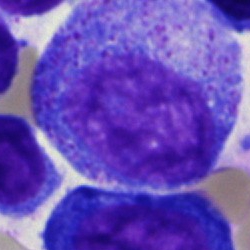The cell shown is a promyelocyte.